Bone marrow aspirate smear · cropped around one cell.
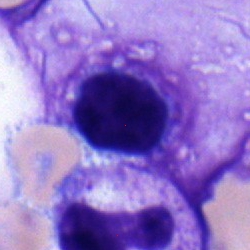Cell at the center identified as a lymphocyte.